Bone marrow smear; MGG-stained: 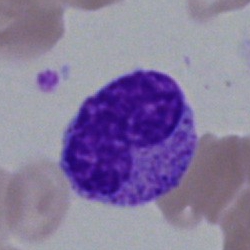
Morphological class = band-form neutrophil.